Brightfield microscopy, 40× oil immersion; bone marrow smear; Pappenheim-stained
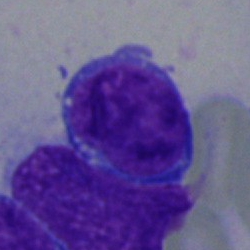 Specimen: bone marrow smear.
Classification: blast.